May-Grünwald-Giemsa stain · bone marrow smear: 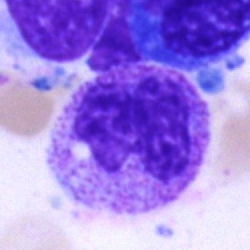 Neutrophil (segmented).